Single-cell crop; bone marrow smear: 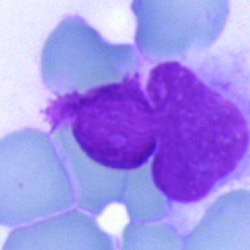Specimen: bone marrow smear.
Cell: artefact.